Bone marrow smear:
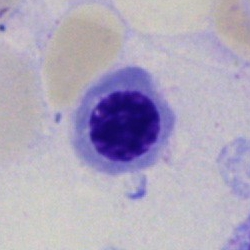
Cell type — nucleated red cell.